Bone marrow smear; May-Grünwald-Giemsa/Pappenheim stain:
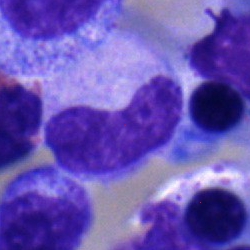

Q: What type of cell is this?
A: Band-form neutrophil.